40× oil immersion. Bone marrow aspirate smear:
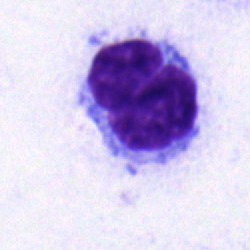Morphological class — lymphocyte.